Peripheral blood smear.
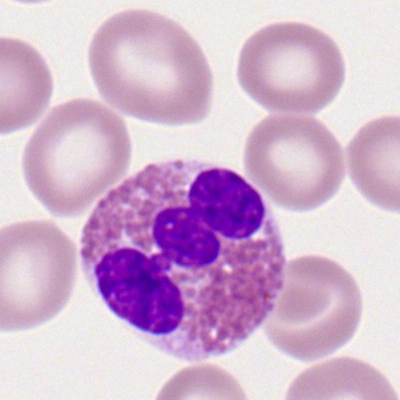 Specimen: peripheral blood smear.
Morphological class: eosinophil.
Lineage: myeloid.